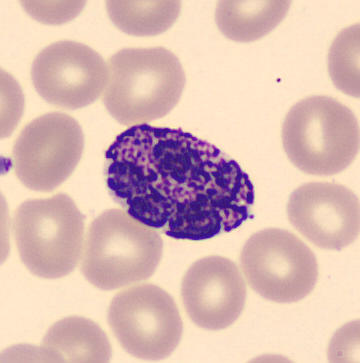 Specimen: peripheral blood smear.
Morphological class: basophilic granulocyte.
Lineage: myeloid.